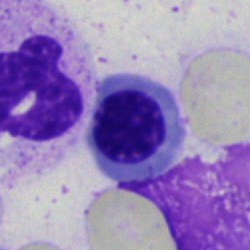 The classification is normoblast.